May-Grünwald-Giemsa stain; bone marrow smear.
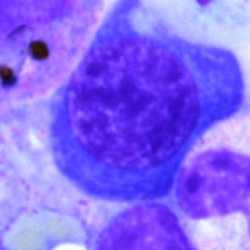Morphological class — nucleated red cell.